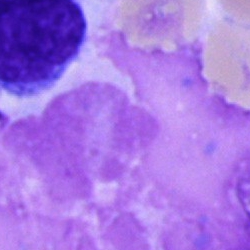Bone marrow aspirate smear, cell at the center — artifact.